40× objective, oil immersion · bone marrow aspirate smear:
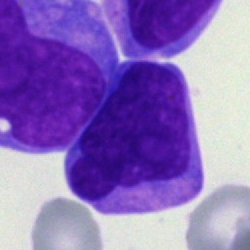Showing a blast cell.